Bone marrow aspirate smear: 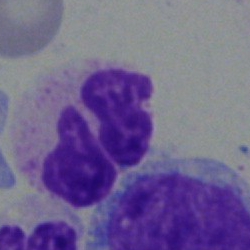

Q: Identify the cell.
A: A polymorphonuclear neutrophil.